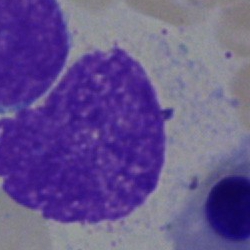

{"cell_type": "artifact"}